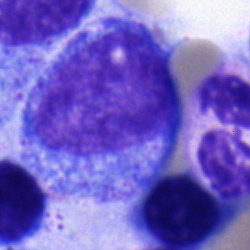

Q: What type of cell is this?
A: This is a promyelocyte.